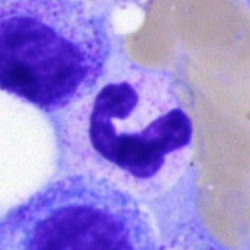Cell type: polymorphonuclear neutrophil.